Bone marrow aspirate smear:
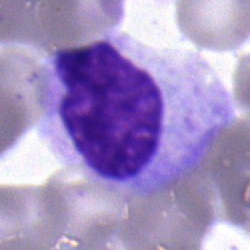Q: What is the morphological classification of this cell?
A: It is a metamyelocyte.